Field centered on one cell; bone marrow aspirate smear — 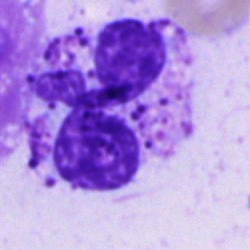 Cell — segmented neutrophil.